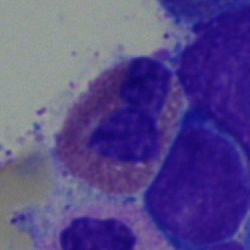 Cell type = eosinophilic granulocyte.